Bone marrow smear · 250×250 px
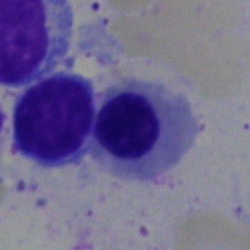 {"cell_type": "nucleated red blood cell", "lineage": "erythroid"}